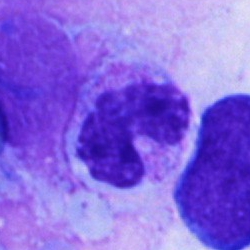
A segmented neutrophil.